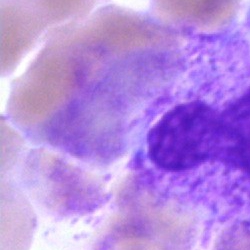 Morphology consistent with an artifact.